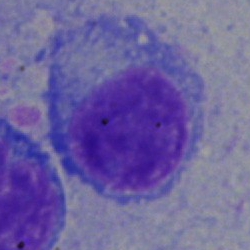
A plasma cell on a bone marrow smear.